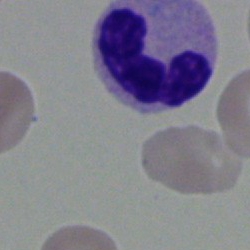
Morphological class: polymorphonuclear neutrophil.